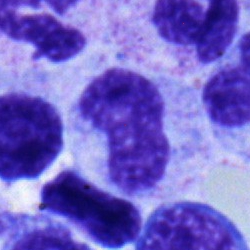

Single-cell crop from a bone marrow smear: metamyelocyte.